Bone marrow aspirate smear — 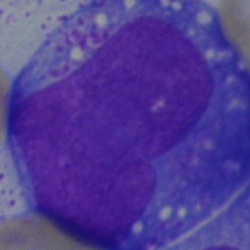
Q: What type of cell is this?
A: Promyelocyte.